Bone marrow smear
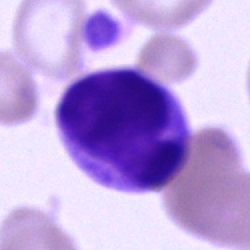 The classification is lymphocyte.